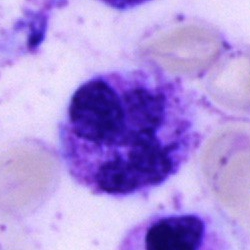A neutrophil (segmented).